40× objective, oil immersion · bone marrow smear
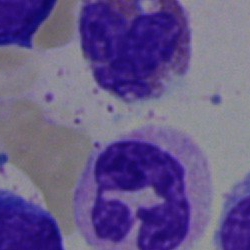 Morphological class: polymorphonuclear neutrophil.